Bone marrow aspirate smear
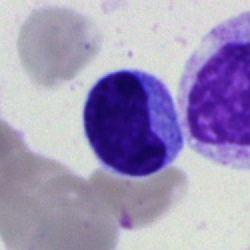 The cell shown is a lymphocyte.